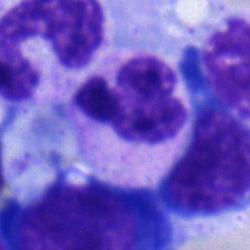

This is a segmented neutrophil.